Bone marrow smear: 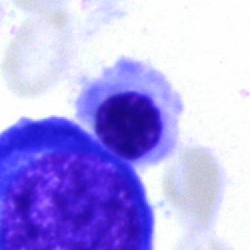
Q: What type of cell is this?
A: Nucleated red cell.